Image size 250×250 · bone marrow smear.
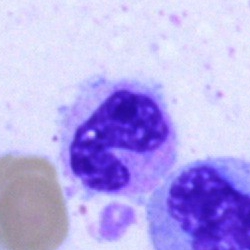Q: What is shown here?
A: This is a polymorphonuclear neutrophil.